Bone marrow smear:
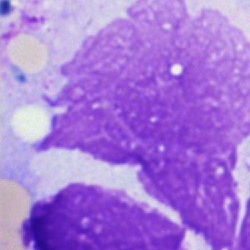
Cell at the center identified as an artifact.